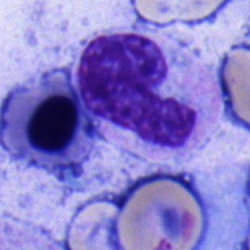Bone marrow aspirate smear, cell at the center — band-form neutrophil.